250×250 px. Bone marrow smear. Cropped around one cell:
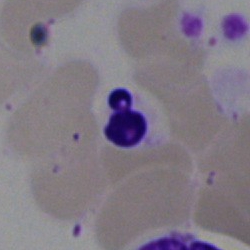

Specimen: bone marrow aspirate smear.
Classification: artefact.